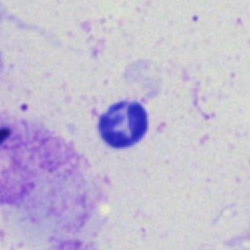 Q: What is shown here?
A: It is an artifact.